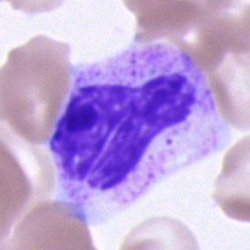 Q: What type of cell is this?
A: It is an unidentifiable cell.